Bone marrow smear:
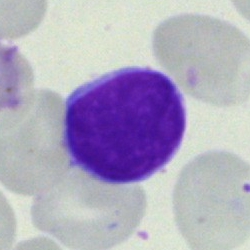

Cell: lymphocyte.